Brightfield microscopy, 40× oil immersion · bone marrow smear · Pappenheim-stained: 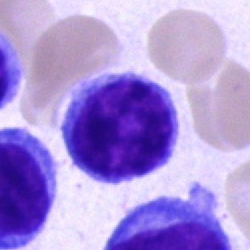

Morphology → lymphocyte.